Brightfield, 40× oil-immersion objective; bone marrow smear; image size 250×250:
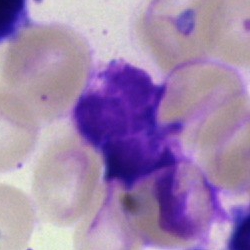 Morphology — artifact.